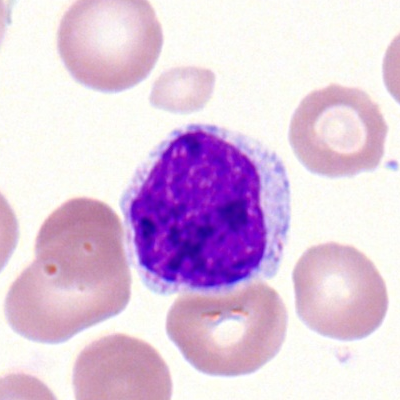
A lymphocyte.